Bone marrow aspirate smear:
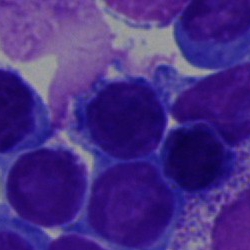

Specimen: bone marrow aspirate smear.
Cell type: lymphocyte.
Lineage: lymphoid.